40× oil immersion; bone marrow smear.
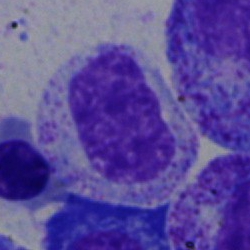

The cell type is myelocyte.